Field centered on one cell; bone marrow aspirate smear
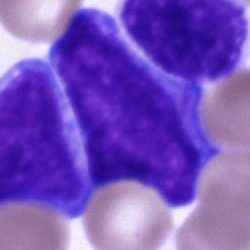

Q: What is shown here?
A: A blast cell.